Bone marrow aspirate smear. 250×250: 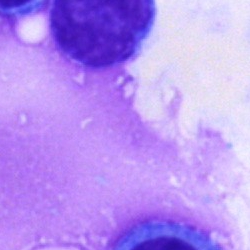Q: What is shown here?
A: This is an artefact.